May-Grünwald-Giemsa/Pappenheim stain. Brightfield, 40× oil-immersion objective. Bone marrow aspirate smear:
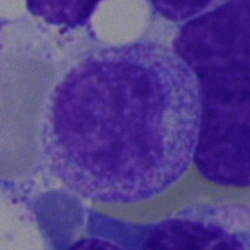 Cell — myelocyte.